250×250. May-Grünwald-Giemsa stain. Bone marrow smear:
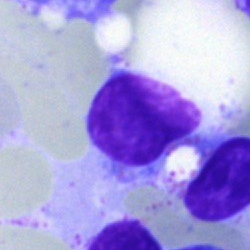Cell: artifact.